Brightfield, 40× oil-immersion objective; Pappenheim-stained; bone marrow aspirate smear:
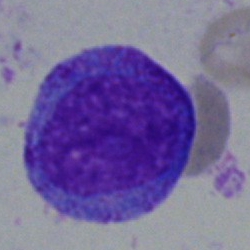 This is a progranulocyte.